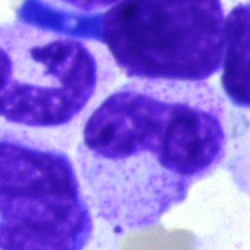
The cell shown is a band neutrophil.